Romanowsky-type stain. Peripheral blood smear.
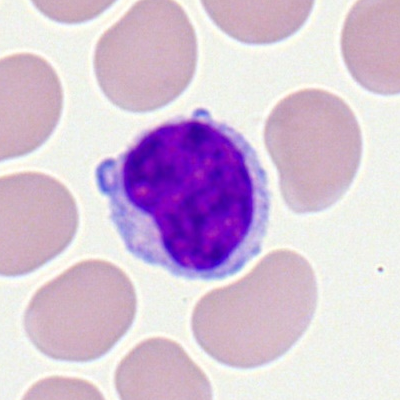

Q: What type of cell is this?
A: A typical lymphocyte.